Bone marrow smear
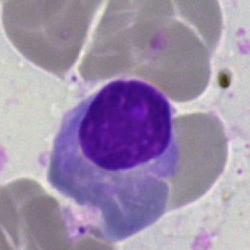Morphology — artefact.